Field centered on one cell. Bone marrow aspirate smear
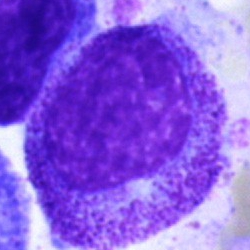

Cell — myelocyte.